Bone marrow smear:
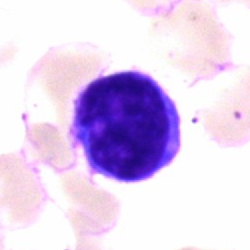Morphology → lymphocyte.